Bone marrow aspirate smear; field centered on one cell; MGG-stained — 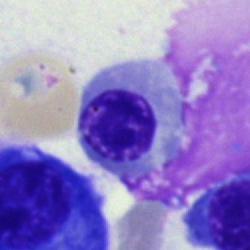Morphology — erythroblast.